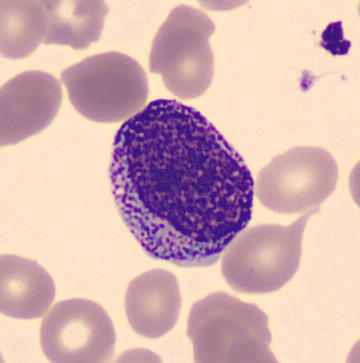 Morphology consistent with a promyelocyte. 360×363 px. Peripheral blood smear.